Bone marrow smear — 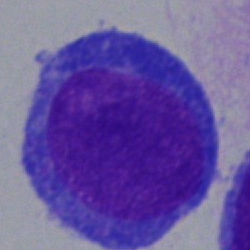

Q: Which cell type is shown here?
A: This is a blast.